Bone marrow smear
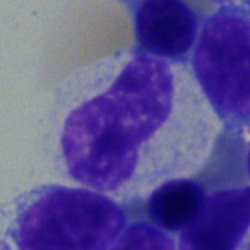Cell at the center identified as a band-form neutrophil.